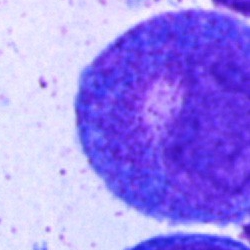Q: What is shown here?
A: It is a promyelocyte.